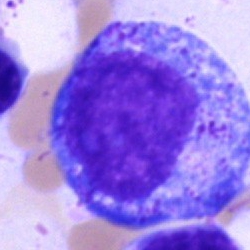{"cell_type": "progranulocyte", "lineage": "myeloid"}